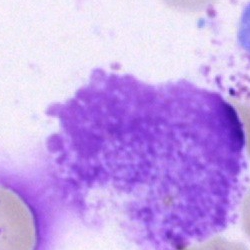 Cell type — artefact.